Bone marrow smear
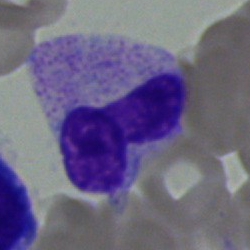 Specimen: bone marrow aspirate smear.
Cell type: neutrophil (band).